May-Grünwald-Giemsa/Pappenheim stain · bone marrow aspirate smear: 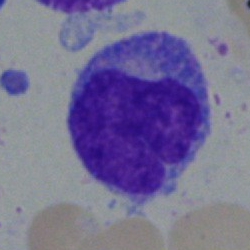{"cell_type": "monocyte"}